Peripheral blood smear.
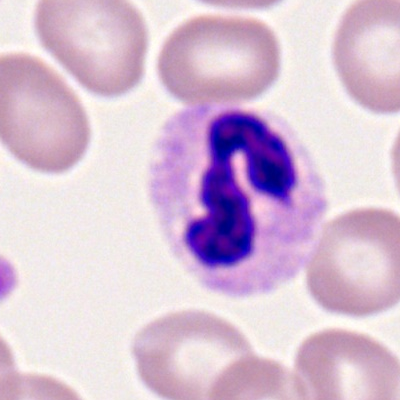
Classification = neutrophil (segmented).